Bone marrow smear; MGG-stained — 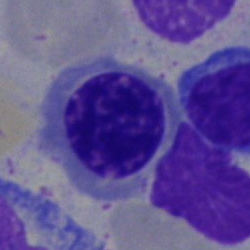Classification = normoblast.